Bone marrow smear · May-Grünwald-Giemsa/Pappenheim stain · 250×250.
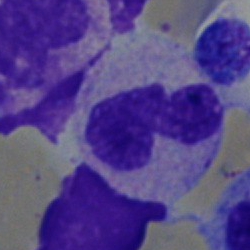Q: What is shown here?
A: This is a stab cell.